Image size 250×250; bone marrow smear:
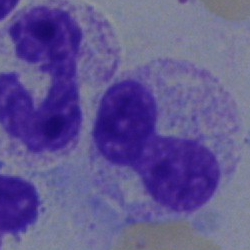 Morphological class — neutrophil (band).